40× oil immersion · bone marrow aspirate smear — 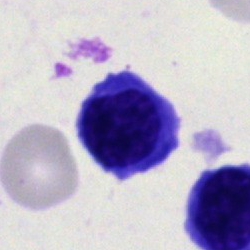Q: What cell is this?
A: Lymphocyte.